Bone marrow aspirate smear — 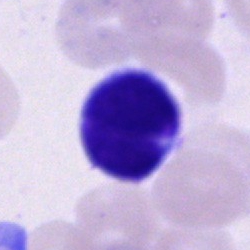

Showing an unidentifiable cell.